Image size 250×250; bone marrow aspirate smear:
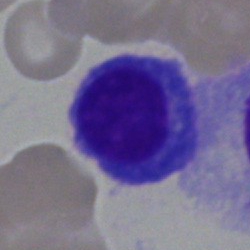
Cell = plasma cell.